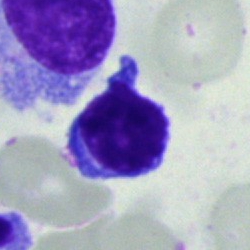This is a plasma cell.